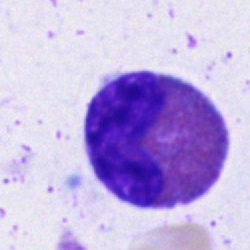Specimen: bone marrow aspirate smear.
Cell: eosinophilic granulocyte.
Lineage: myeloid.